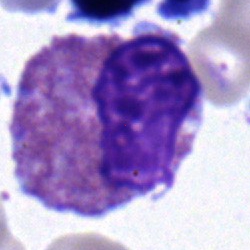Impression — eosinophilic granulocyte.